Bone marrow aspirate smear; MGG-stained:
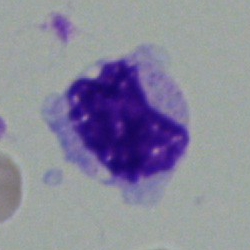Specimen: bone marrow aspirate smear.
Cell type: metamyelocyte.
Lineage: myeloid.